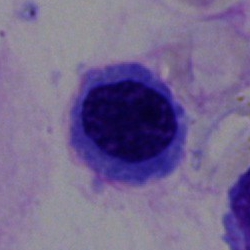

A normoblast.